Bone marrow smear. May-Grünwald-Giemsa/Pappenheim stain
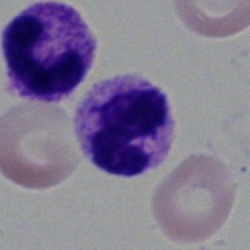Cell = polymorphonuclear neutrophil.